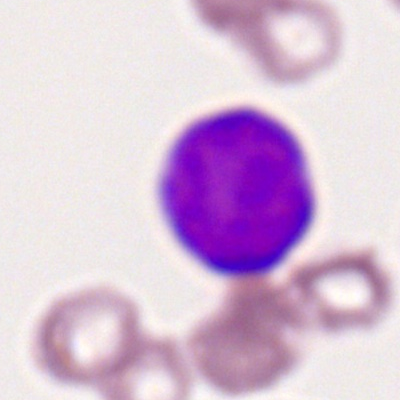 Q: What cell is this?
A: Myeloblast.